Bone marrow aspirate smear — 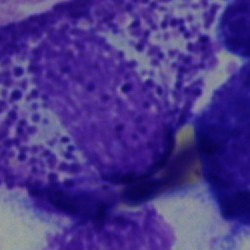
This is an other cell type.